Bone marrow smear · single-cell crop:
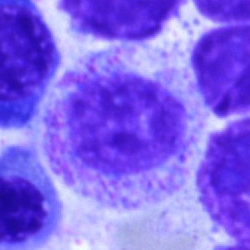
Q: What is the morphological classification of this cell?
A: Myelocyte.